Bone marrow aspirate smear: 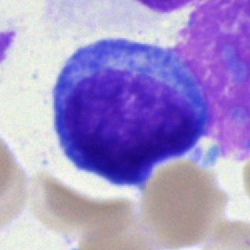 This is a blast.